Bone marrow aspirate smear
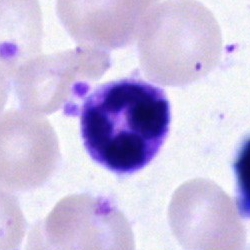
Specimen: bone marrow smear.
Cell: neutrophil (segmented).